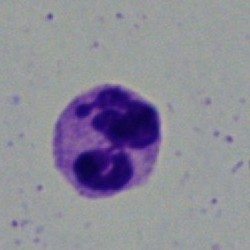

This is a polymorphonuclear neutrophil.